Image size 250×250. Bone marrow aspirate smear: 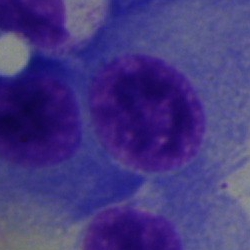

Plasmacyte.